Field centered on one cell · bone marrow smear · 250×250:
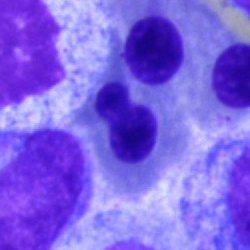 The cell shown is an erythroblast.